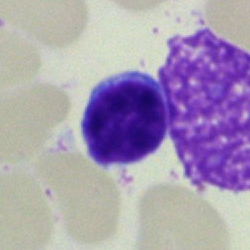

Cell type = lymphocyte.